Peripheral blood smear · cell of interest centered in the field: 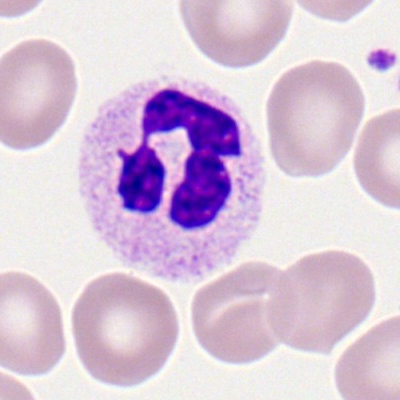
This is a segmented neutrophil.